Bone marrow aspirate smear — 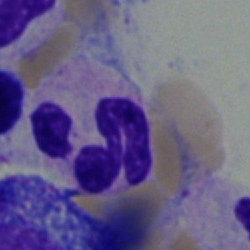 Q: Identify the cell.
A: Segmented neutrophil.